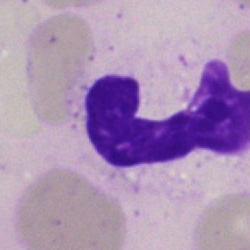

{"cell_type": "artifact"}